Bone marrow smear. Cropped around one cell:
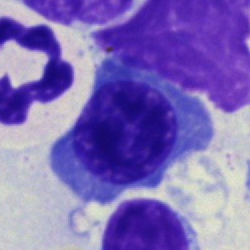
This is a normoblast.